Bone marrow aspirate smear; cell of interest centered in the field; MGG-stained — 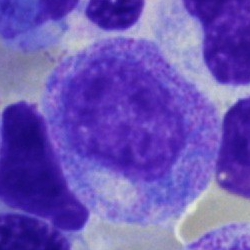

Morphology consistent with a progranulocyte.